Bone marrow smear; 250×250 px; MGG-stained.
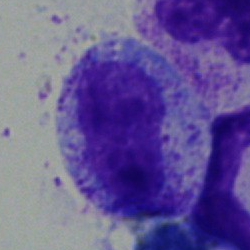

Myelocyte.